Single-cell crop · Pappenheim-stained · bone marrow aspirate smear: 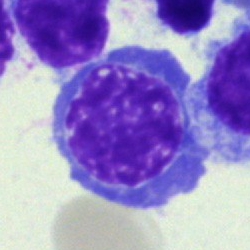
Specimen: bone marrow smear.
Cell type: erythroblast.
Lineage: erythroid.